Bone marrow aspirate smear — 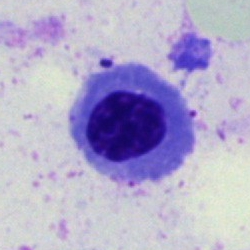Cell — normoblast.